Bone marrow aspirate smear. Brightfield microscopy, 40× oil immersion: 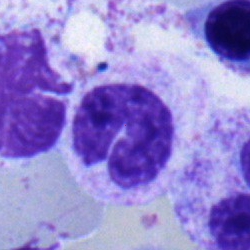
Q: What cell is this?
A: A band neutrophil.